May-Grünwald-Giemsa stain · bone marrow smear · image size 250×250.
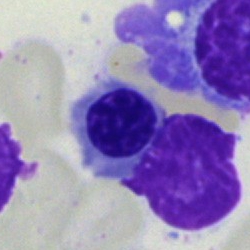

Specimen: bone marrow smear.
Cell: nucleated red blood cell.
Lineage: erythroid.